100× oil immersion, 14.14 px/µm; cropped around one cell; peripheral blood film.
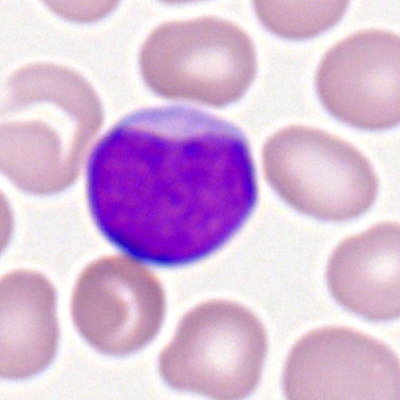 The cell shown is a myeloblast.